Cell of interest centered in the field. Bone marrow aspirate smear — 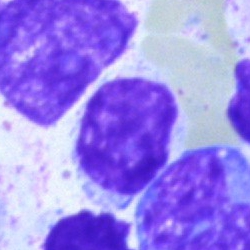 Morphology consistent with an artifact.